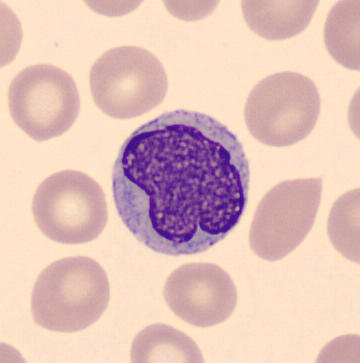

Image: Peripheral blood smear. Image size 360×363.
The cell shown is a monocyte.